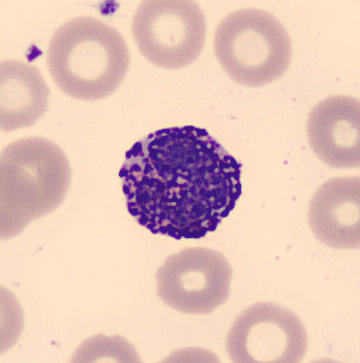
Imaged on a CellaVision DM96 analyser.
Specimen: peripheral blood film.
Cell: basophilic granulocyte.
Lineage: myeloid.